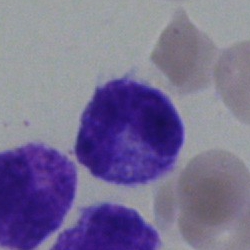 Cell at the center identified as a neutrophil (band).